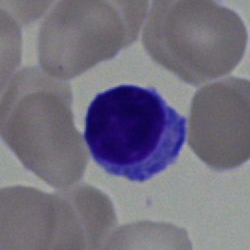 The cell shown is a lymphocyte.